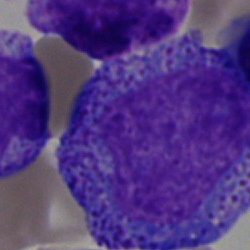 Progranulocyte.